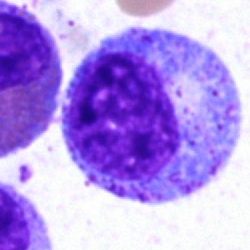Morphological class = promyelocyte.